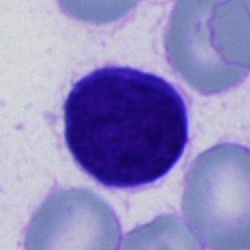 Impression — unidentifiable cell.